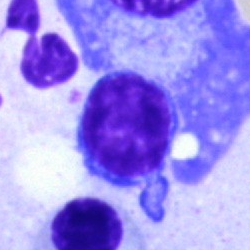 Showing a plasmacyte.